Cell of interest centered in the field; bone marrow smear; 250×250 — 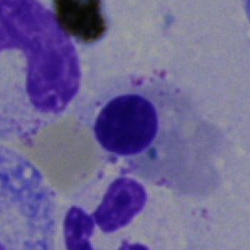

Cell type = nucleated red cell.